Bone marrow smear
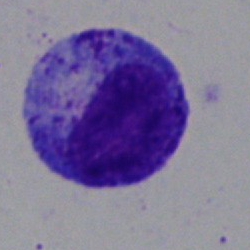Specimen: bone marrow aspirate smear.
Cell: myelocyte.